Bone marrow aspirate smear: 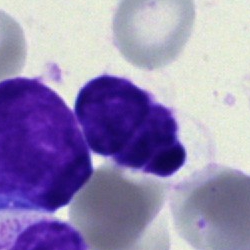 Cell = artefact.